Bone marrow aspirate smear:
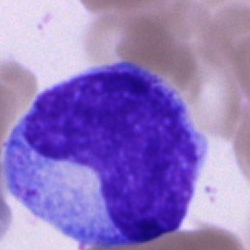

Cell — progranulocyte.